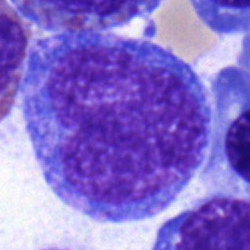
Cell — monocyte.